Bone marrow smear
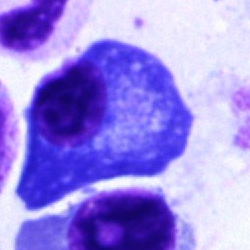A plasmacyte.